Bone marrow smear — 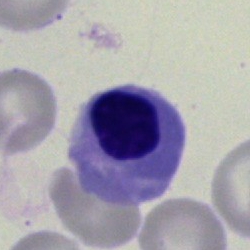
Cell type = erythroblast.